Bone marrow aspirate smear:
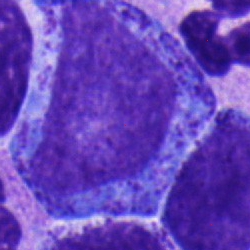{"cell_type": "promyelocyte", "lineage": "myeloid"}